Cropped around one cell · Pappenheim-stained · bone marrow smear — 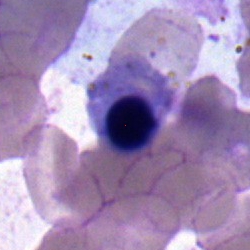
Impression → normoblast.